Bone marrow smear: 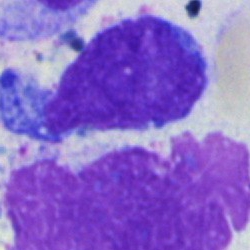
The morphological class is artefact.